Bone marrow aspirate smear. May-Grünwald-Giemsa stain
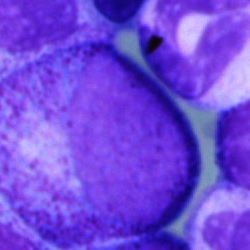
The cell type is promyelocyte.